Bone marrow aspirate smear:
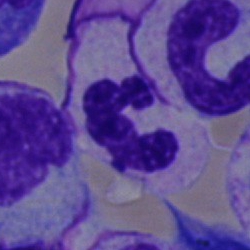 Polymorphonuclear neutrophil.